Bone marrow smear; 250 by 250 pixels — 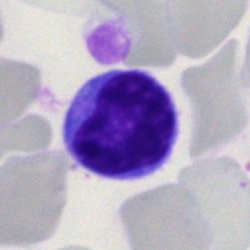
Q: What is the morphological classification of this cell?
A: Monocyte.